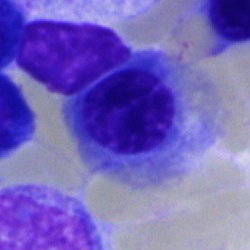Specimen: bone marrow aspirate smear.
Cell type: nucleated red cell.
Lineage: erythroid.